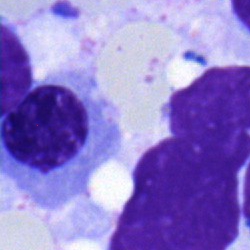

Morphology — nucleated red blood cell.